Bone marrow smear: 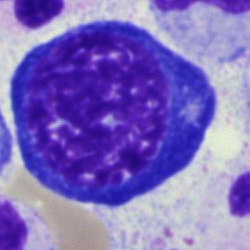 Nucleated red cell.